Bone marrow smear. 250×250. Single-cell crop: 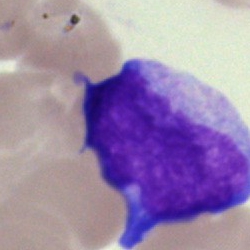 A blast cell.